May-Grünwald-Giemsa/Pappenheim stain · bone marrow aspirate smear:
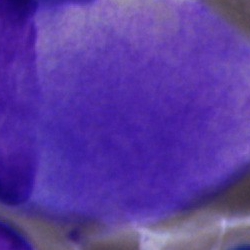
Morphology → artefact.